Bone marrow aspirate smear.
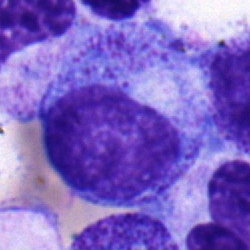 Cell at the center identified as a myelocyte.